250×250 px · bone marrow aspirate smear · single-cell crop — 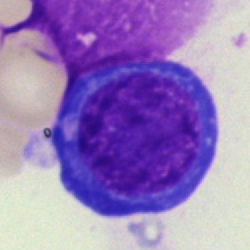

Q: What cell is this?
A: Nucleated red blood cell.